Bone marrow aspirate smear — 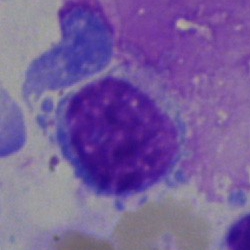

This is a lymphocyte.